40× objective, oil immersion; bone marrow smear:
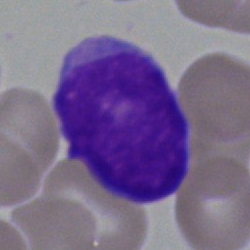Morphological class: blast.